Bone marrow aspirate smear · MGG-stained · cell of interest centered in the field
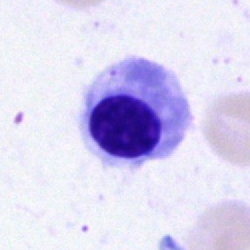Morphology consistent with a nucleated red blood cell.